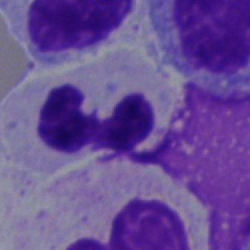
Cell at the center identified as a neutrophil (segmented).